100× objective, oil immersion. Peripheral blood smear. Image size 400×400: 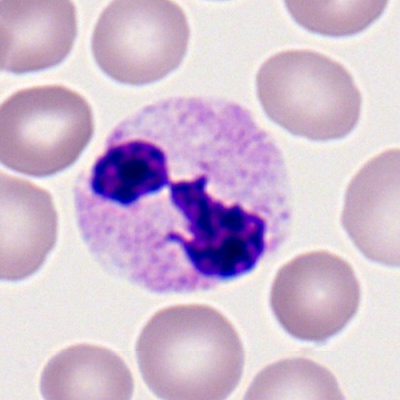 Segmented neutrophil.